Bone marrow aspirate smear. Pappenheim-stained.
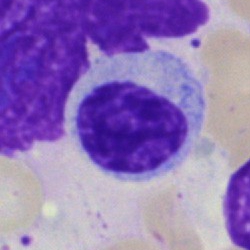 Q: Which cell type is shown here?
A: It is a lymphocyte.